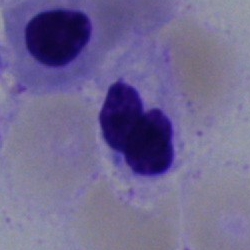 Impression → polymorphonuclear neutrophil.